Cell of interest centered in the field. Bone marrow aspirate smear. 250×250:
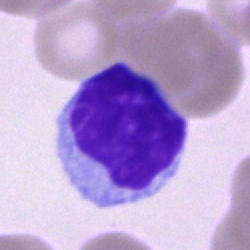
Impression → lymphocyte.